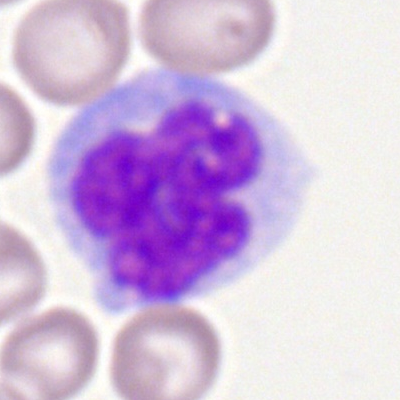
Morphology consistent with a monocyte.